May-Grünwald-Giemsa/Pappenheim stain; bone marrow aspirate smear: 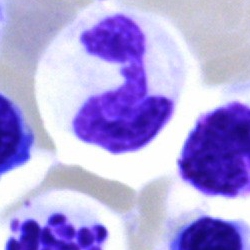 Impression → polymorphonuclear neutrophil.